Bone marrow aspirate smear — 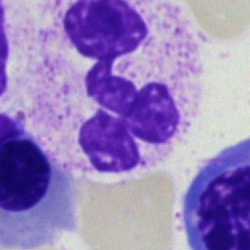Morphological class — polymorphonuclear neutrophil.